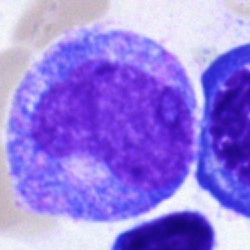
Specimen: bone marrow aspirate smear.
Cell: progranulocyte.
Lineage: myeloid.